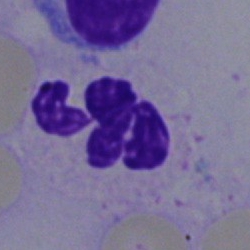 Bone marrow smear showing a neutrophil (segmented).